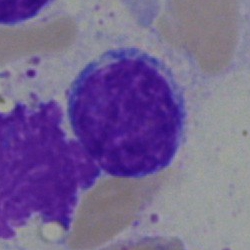
Showing a lymphocyte.